Bone marrow smear.
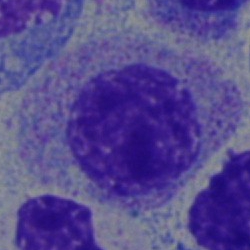 The classification is myelocyte.